Bone marrow aspirate smear · MGG-stained: 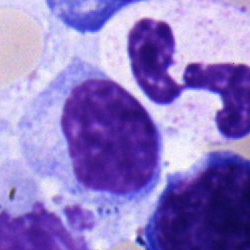
This is a lymphocyte.